Bone marrow aspirate smear: 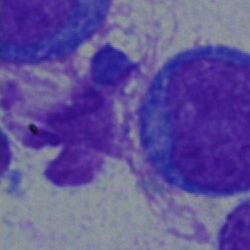 Blast cell.